Bone marrow smear.
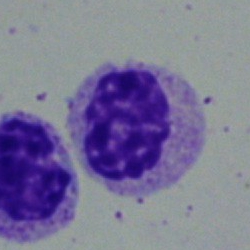
{"cell_type": "myelocyte", "lineage": "myeloid"}